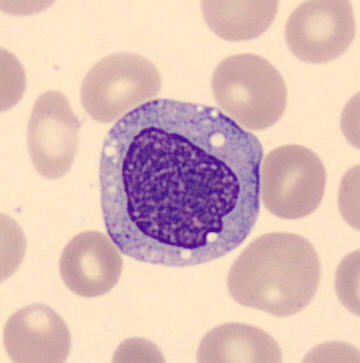Preparation: 360 by 363 pixels; peripheral blood smear; May-Grünwald-Giemsa-stained. Q: What is shown here?
A: It is a monocyte.